Bone marrow aspirate smear
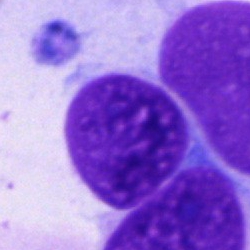

An unidentifiable cell.